Bone marrow aspirate smear — 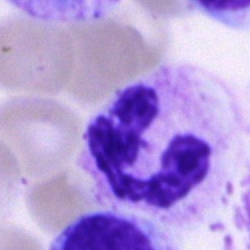Impression — polymorphonuclear neutrophil.